Bone marrow smear:
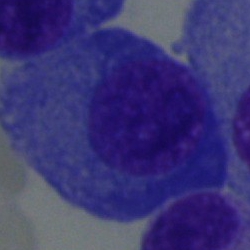
A plasmacyte.